Bone marrow smear. Brightfield microscopy, 40× oil immersion: 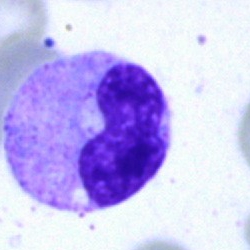
Cell type = band neutrophil.